Bone marrow smear: 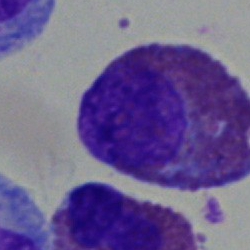
Cell type: eosinophilic granulocyte.